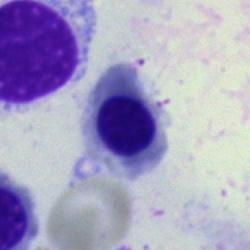 {"cell_type": "erythroblast"}